Bone marrow smear.
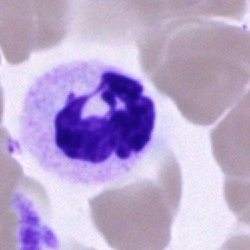 Specimen: bone marrow aspirate smear.
Morphological class: neutrophil (segmented).
Lineage: myeloid.